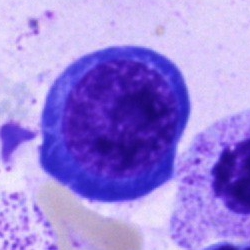

Q: What cell is this?
A: It is a normoblast.